Peripheral blood film. 100× objective, oil immersion. Romanowsky-type stain — 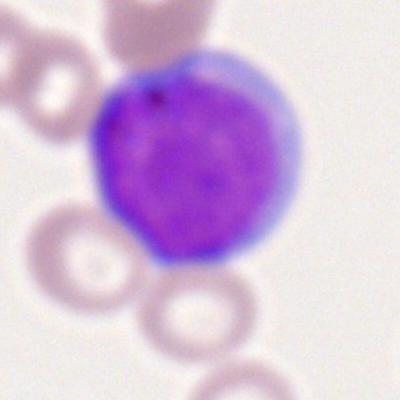
The cell shown is a myeloblast.